40× oil immersion · Pappenheim-stained · bone marrow smear:
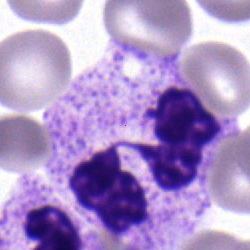Specimen: bone marrow aspirate smear.
Cell type: polymorphonuclear neutrophil.